Bone marrow aspirate smear — 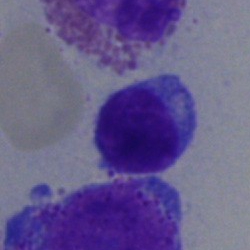 A lymphocyte.